Bone marrow aspirate smear
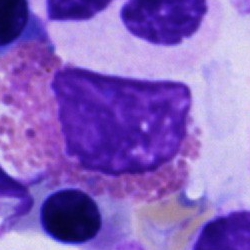 This is an eosinophil.